Peripheral blood film · Romanowsky-stained · brightfield, 100× oil-immersion objective.
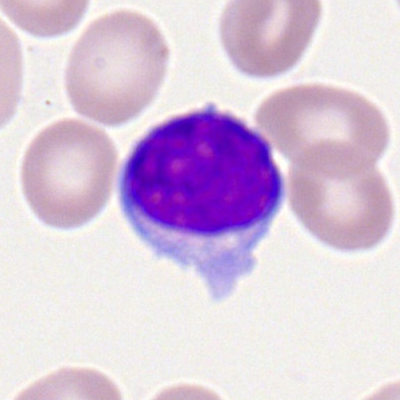 Cell type — lymphocyte.